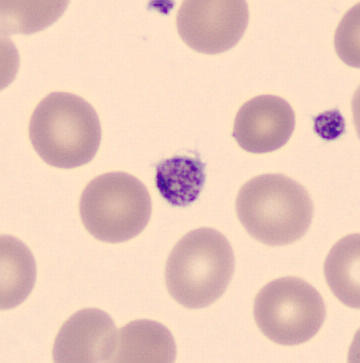

May Grünwald-Giemsa stain; 360×363 px.
Specimen: peripheral blood smear.
Cell type: thrombocyte.